Bone marrow smear:
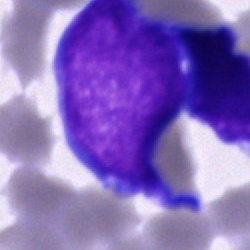
Q: Identify the cell.
A: Blast.